Field centered on one cell; bone marrow smear; May-Grünwald-Giemsa/Pappenheim stain — 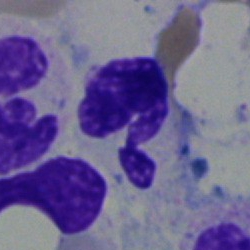
Morphology consistent with a polymorphonuclear neutrophil.